Peripheral blood film:
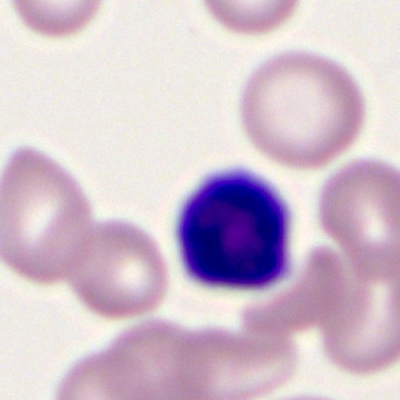

A typical lymphocyte.